Cropped around one cell; bone marrow aspirate smear.
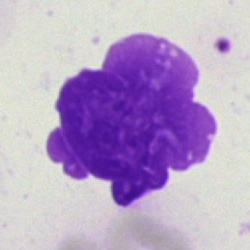 Cell — artefact.